Brightfield microscopy, 40× oil immersion; bone marrow smear: 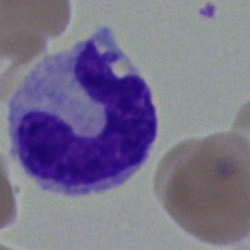

Specimen: bone marrow smear.
Cell: stab cell.
Lineage: myeloid.